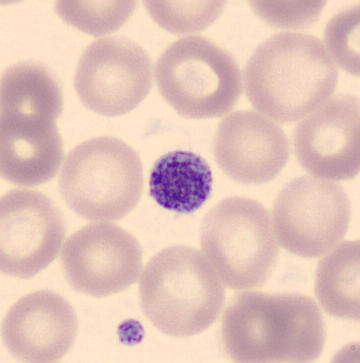Image: Peripheral blood smear.

Classification: platelet.